Bone marrow smear · cropped around one cell: 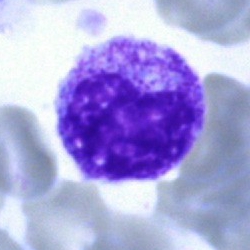 Myelocyte.